Cropped around one cell. Bone marrow aspirate smear.
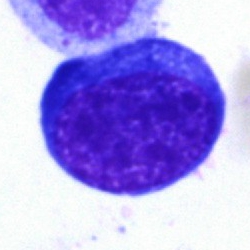

Specimen: bone marrow aspirate smear.
Classification: proerythroblast.